Bone marrow smear — 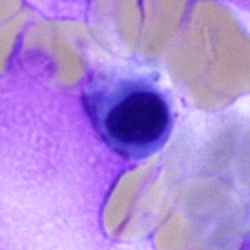Q: What type of cell is this?
A: A normoblast.